250×250 · bone marrow smear:
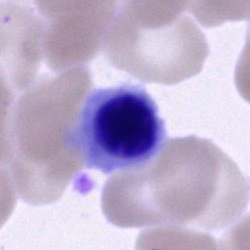

The cell shown is a normoblast.